Bone marrow smear; brightfield microscopy, 40× oil immersion: 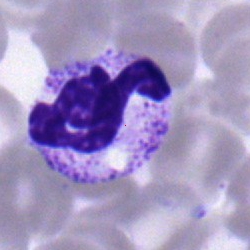Cell at the center identified as a neutrophil (segmented).